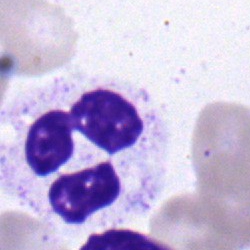

Bone marrow smear showing a polymorphonuclear neutrophil.